Bone marrow aspirate smear: 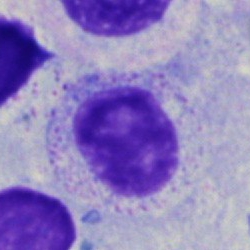

Cell type — myelocyte.